Cropped around one cell. Bone marrow smear:
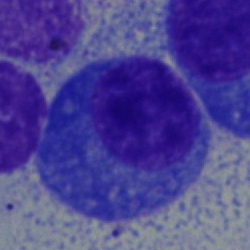The classification is plasmacyte.